Bone marrow aspirate smear. Brightfield, 40× oil-immersion objective:
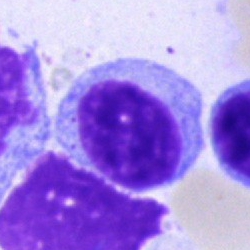Showing a lymphocyte.